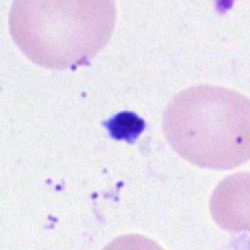
Q: What is shown here?
A: An artifact.